250 by 250 pixels · bone marrow aspirate smear — 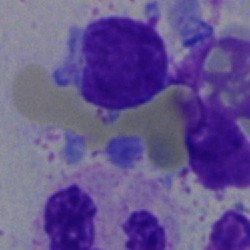
Morphology consistent with a lymphocyte.